Bone marrow smear. May-Grünwald-Giemsa/Pappenheim stain:
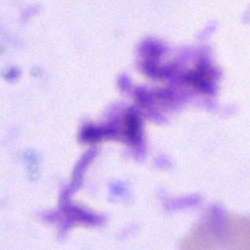The classification is artifact.